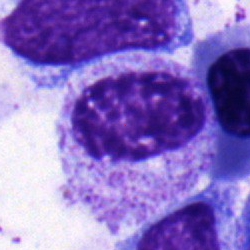 Bone marrow aspirate smear, cell at the center — myelocyte.